May-Grünwald-Giemsa/Pappenheim stain; bone marrow aspirate smear: 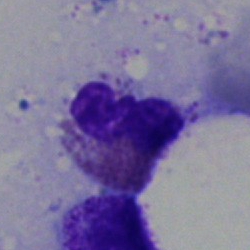 Classification: eosinophilic granulocyte.